Bone marrow aspirate smear.
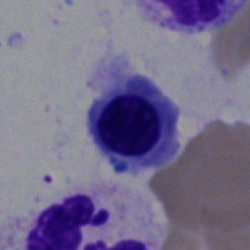
Morphological class — nucleated red cell.